Bone marrow aspirate smear: 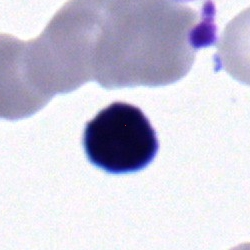The cell shown is a lymphocyte.